Bone marrow smear; Pappenheim-stained
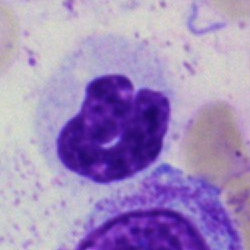 Morphological class: band neutrophil.